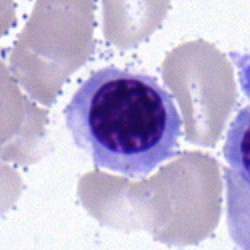
Bone marrow aspirate smear, cell at the center — nucleated red cell.